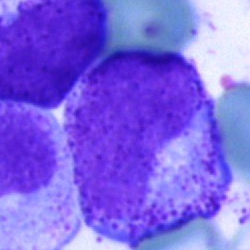
The cell shown is a myelocyte.